Single-cell crop; bone marrow smear; MGG-stained.
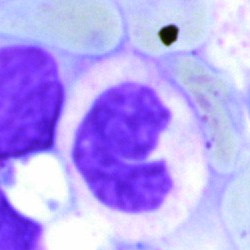

Showing a segmented neutrophil.